Bone marrow smear
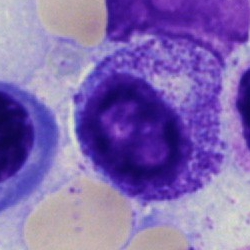

Morphology consistent with a myelocyte.